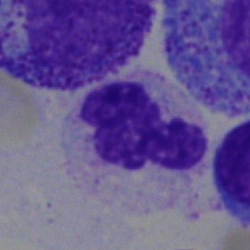

Specimen: bone marrow aspirate smear.
Cell: segmented neutrophil.
Lineage: myeloid.